Bone marrow smear — 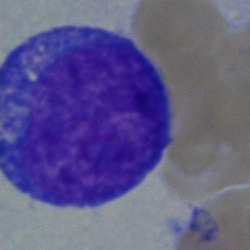
Q: What is shown here?
A: Blast cell.